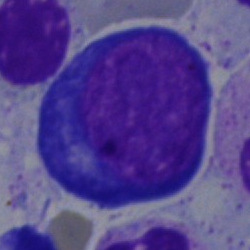
Cell — proerythroblast.